Peripheral blood film:
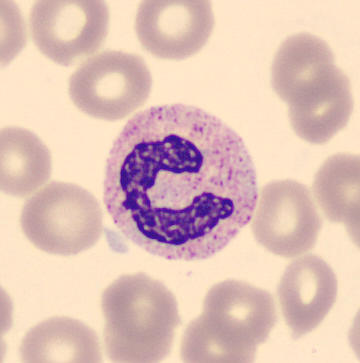The classification is band neutrophil.